Bone marrow aspirate smear:
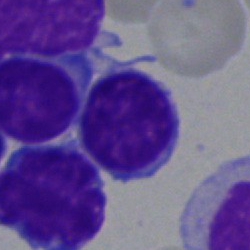
Q: What cell is this?
A: A lymphocyte.